Bone marrow smear:
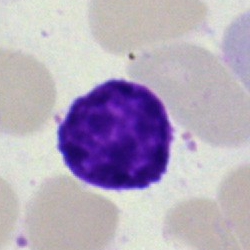This is an artefact.